Bone marrow aspirate smear. Cropped around one cell — 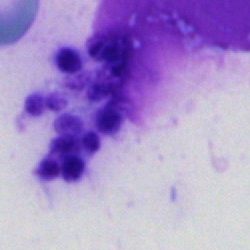

Specimen: bone marrow aspirate smear.
Cell: artefact.